250 by 250 pixels. Bone marrow aspirate smear. 40× oil immersion:
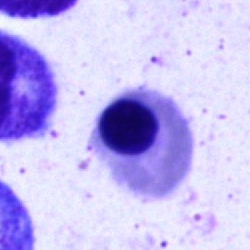

Cell: normoblast.